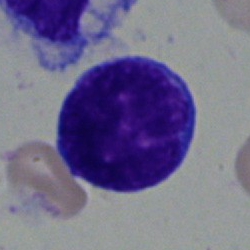

Cell = lymphocyte.